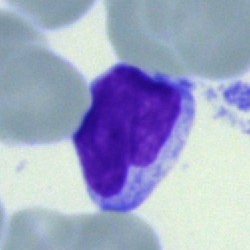
A lymphocyte.